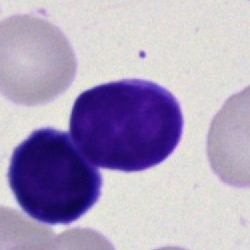Impression — lymphocyte.